Bone marrow aspirate smear — 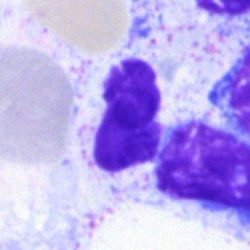
Cell = artefact.